250 by 250 pixels. Bone marrow smear
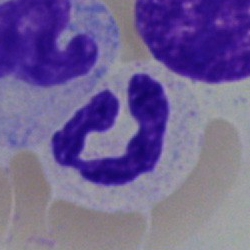Cell: polymorphonuclear neutrophil.